Cropped around one cell · bone marrow aspirate smear · MGG-stained — 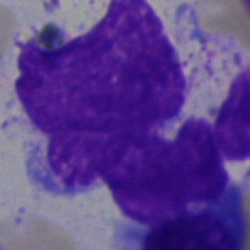Classification = artifact.